Brightfield, 100× oil-immersion objective; peripheral blood smear: 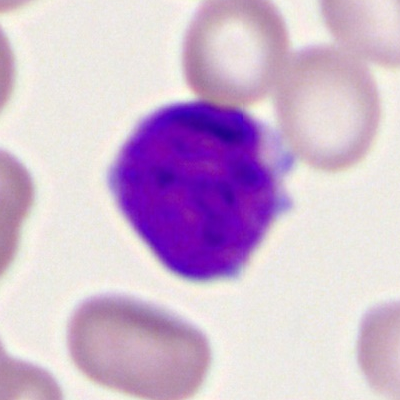Morphological class = myeloblast.